Bone marrow aspirate smear: 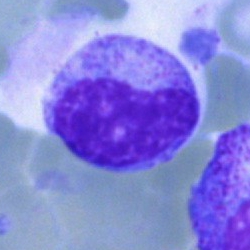Myelocyte.